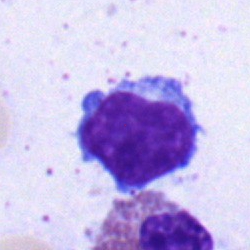 Q: What is shown here?
A: Lymphocyte.